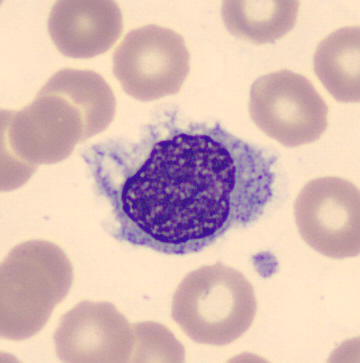 Preparation: Peripheral blood film. Morphological class = monocyte.